Bone marrow smear — 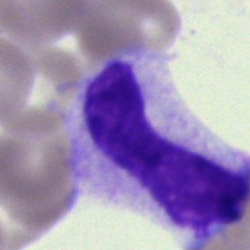Specimen: bone marrow aspirate smear.
Cell: artefact.